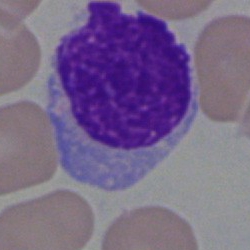
Specimen: bone marrow smear.
Cell type: artifact.